Brightfield microscopy, 40× oil immersion; bone marrow aspirate smear: 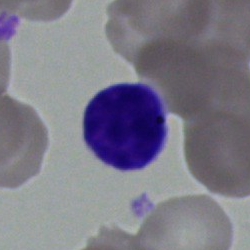
Lymphocyte.